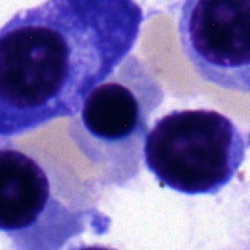

Q: What cell is this?
A: An erythroblast.